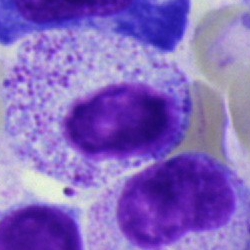The cell shown is a myelocyte.